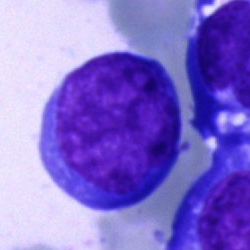 The cell shown is a blast.